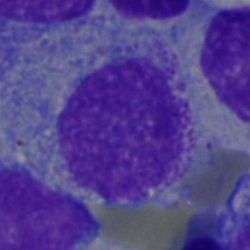
A myelocyte.